250×250 px · cell of interest centered in the field · bone marrow aspirate smear.
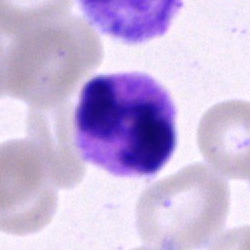The morphological class is neutrophil (segmented).